Cropped around one cell. Bone marrow aspirate smear — 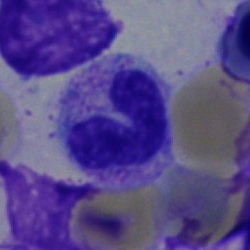

Showing a neutrophil (band).